Bone marrow smear; image size 250×250.
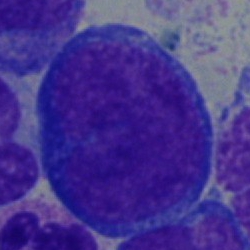This is a blast.